Bone marrow aspirate smear. Field centered on one cell
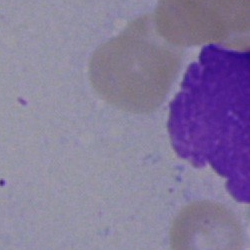 Impression → artefact.